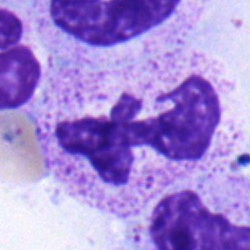This is a segmented neutrophil.